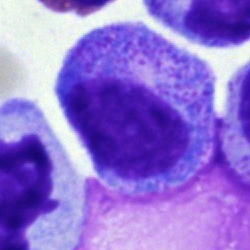
Bone marrow smear showing a myelocyte.